Bone marrow aspirate smear · cell of interest centered in the field — 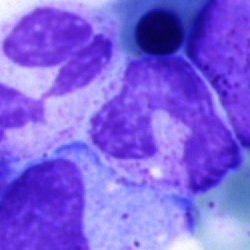 This is a segmented neutrophil.